Peripheral blood smear. Field centered on one cell. Romanowsky-type stain
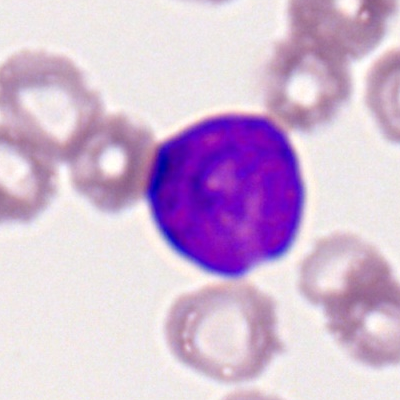
Showing a myeloblast.